Pappenheim-stained · bone marrow aspirate smear · brightfield, 40× oil-immersion objective: 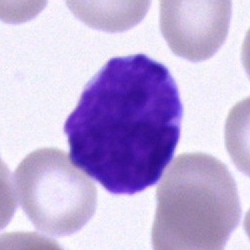 Cell = lymphocyte.